MGG-stained; bone marrow aspirate smear: 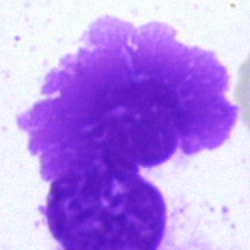

Impression — artifact.